Peripheral blood smear:
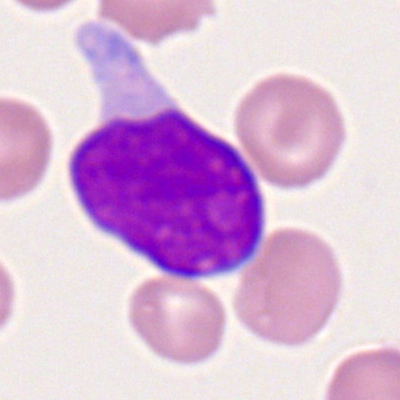Cell type — myeloblast.